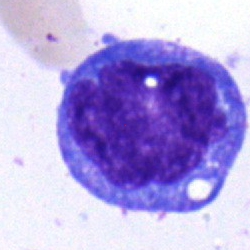Impression — monocyte.